Bone marrow smear
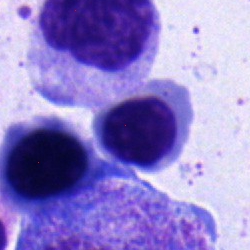 A nucleated red blood cell.